Bone marrow aspirate smear · May-Grünwald-Giemsa/Pappenheim stain.
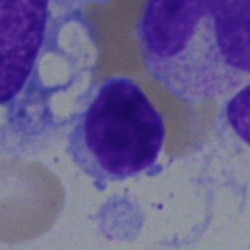Morphology → lymphocyte.